Bone marrow smear.
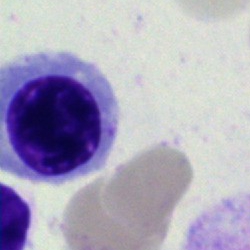
Specimen: bone marrow smear.
Cell: nucleated red blood cell.
Lineage: erythroid.